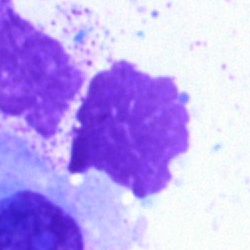

Artifact.